40× objective, oil immersion · field centered on one cell · bone marrow smear.
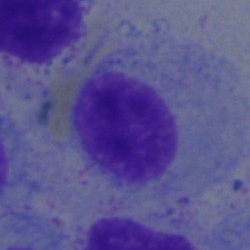The cell is myelocyte.